Bone marrow aspirate smear
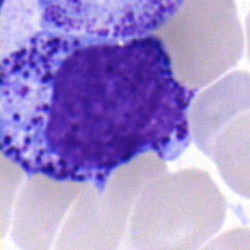A progranulocyte.